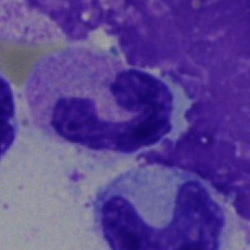
{"cell_type": "polymorphonuclear neutrophil", "lineage": "myeloid"}